Bone marrow smear
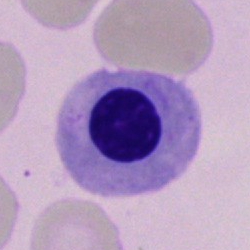 Classification: nucleated red blood cell.